Bone marrow aspirate smear; brightfield microscopy, 40× oil immersion; May-Grünwald-Giemsa/Pappenheim stain.
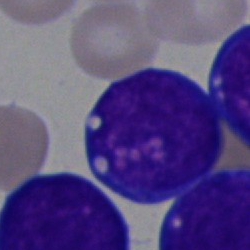 Showing a blast cell.